250×250 px; 40× oil immersion; bone marrow aspirate smear
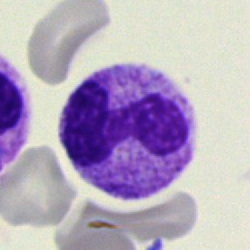

Specimen: bone marrow aspirate smear.
Cell: band-form neutrophil.